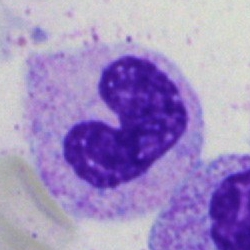
Showing a band-form neutrophil.